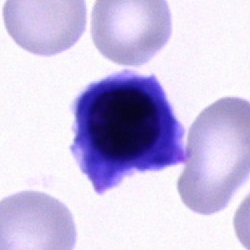 Impression → unidentifiable cell.